Field centered on one cell; May-Grünwald-Giemsa/Pappenheim stain; bone marrow smear: 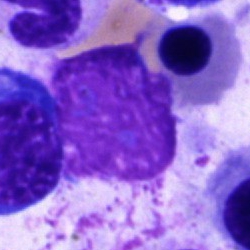

Morphology consistent with an artefact.